Bone marrow aspirate smear; 250 by 250 pixels.
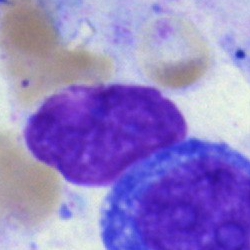Morphology → pronormoblast.